250×250 px. Bone marrow smear.
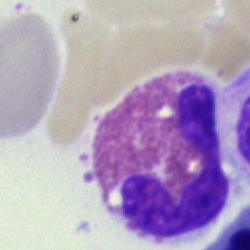 Cell at the center identified as an eosinophil.